Bone marrow smear. Brightfield, 40× oil-immersion objective. Pappenheim-stained
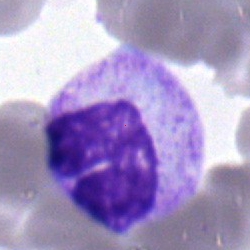Cell at the center identified as a polymorphonuclear neutrophil.